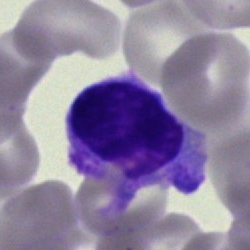
Cell — lymphocyte.